Bone marrow aspirate smear: 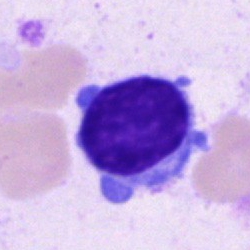 Lymphocyte.